Bone marrow smear
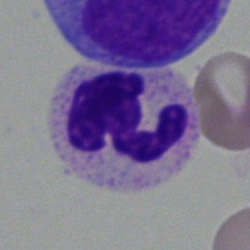 The classification is polymorphonuclear neutrophil.